Bone marrow smear; brightfield microscopy, 40× oil immersion; 250 by 250 pixels.
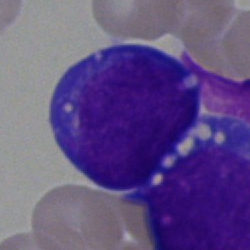
Cell type — blast.